Single-cell crop. 100× oil immersion, 14.14 px/µm. Peripheral blood film.
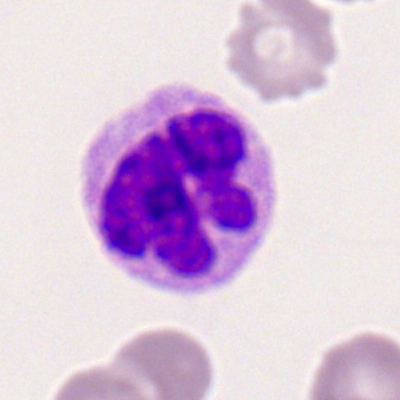 A neutrophil (segmented).